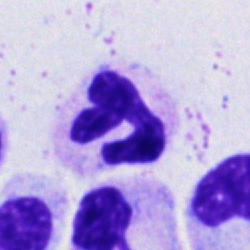Impression — polymorphonuclear neutrophil.